Bone marrow smear: 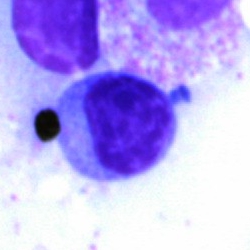

Cell type: lymphocyte.